Bone marrow aspirate smear:
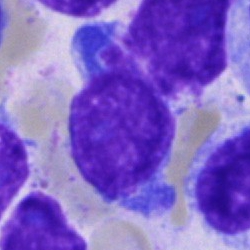 Showing an unidentifiable cell.